Bone marrow aspirate smear. Brightfield microscopy, 40× oil immersion.
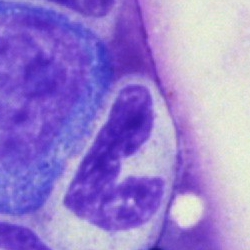
Polymorphonuclear neutrophil.